Bone marrow aspirate smear
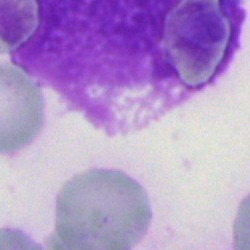
Cell at the center identified as an artefact.